Peripheral blood smear · 100× oil immersion
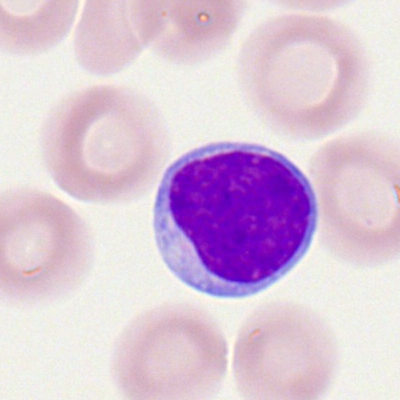 Q: What type of cell is this?
A: This is a lymphocyte.